Bone marrow smear; 40× oil immersion:
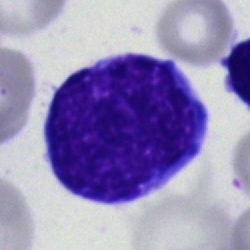
Specimen: bone marrow smear.
Cell type: blast.